Bone marrow aspirate smear: 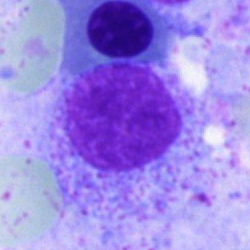
Morphology — myelocyte.